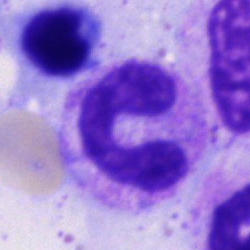 Morphology → stab cell.